May-Grünwald-Giemsa stain; bone marrow aspirate smear — 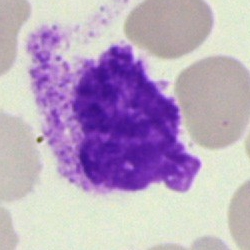
Morphology consistent with an artefact.